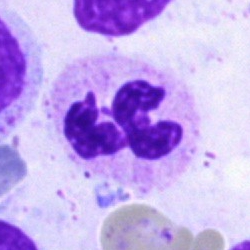

Cell type = segmented neutrophil.